Bone marrow aspirate smear · MGG-stained · brightfield microscopy, 40× oil immersion: 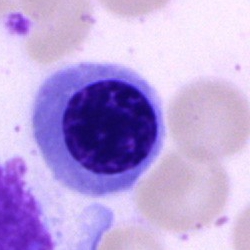
Specimen: bone marrow aspirate smear.
Morphological class: nucleated red cell.
Lineage: erythroid.